Bone marrow aspirate smear
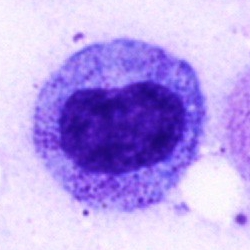

Promyelocyte.